Bone marrow aspirate smear — 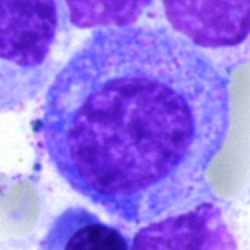Classification: progranulocyte.